Field centered on one cell. Peripheral blood smear.
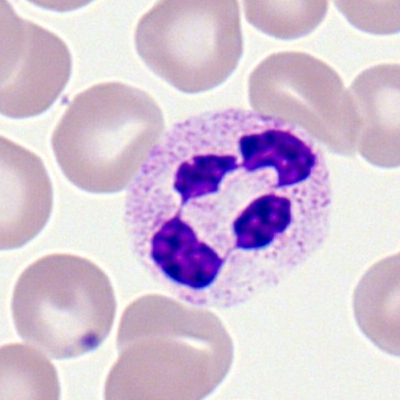 Impression — neutrophil (segmented).